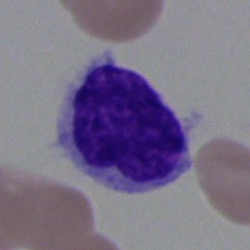 Classification — blast cell.